Bone marrow aspirate smear.
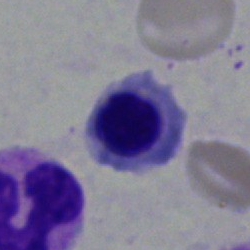 Morphology consistent with a nucleated red blood cell.